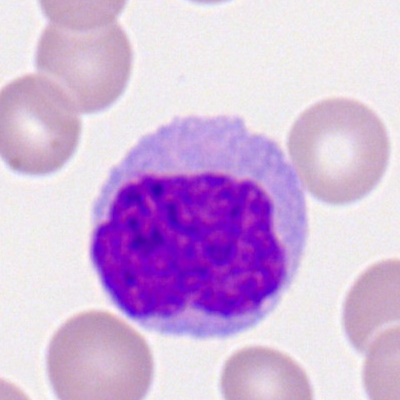Cell at the center identified as a monocyte.